Bone marrow smear.
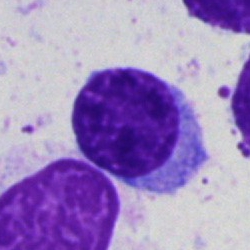Impression → lymphocyte.